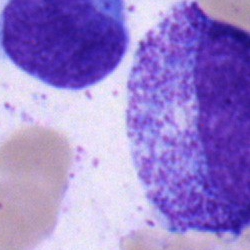 Cell type: progranulocyte.